Bone marrow aspirate smear.
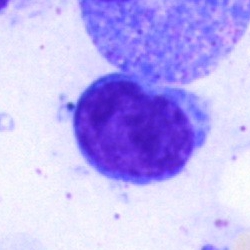
The morphological class is lymphocyte.